Romanowsky-type stain. Peripheral blood smear.
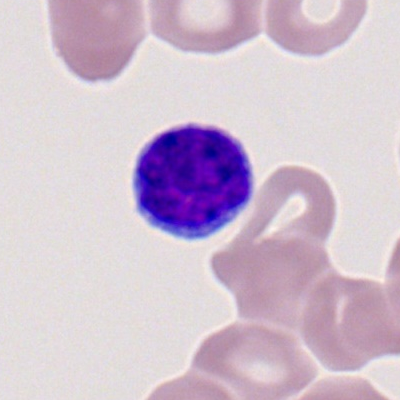
This is a typical lymphocyte.